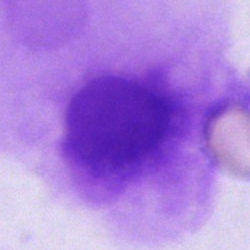

Cell type — artefact.